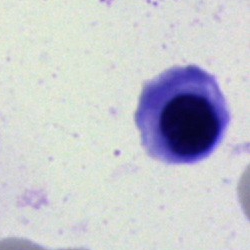A normoblast on a bone marrow smear.